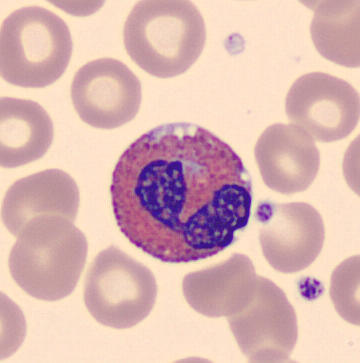
Cell type — eosinophilic granulocyte. Peripheral blood smear.